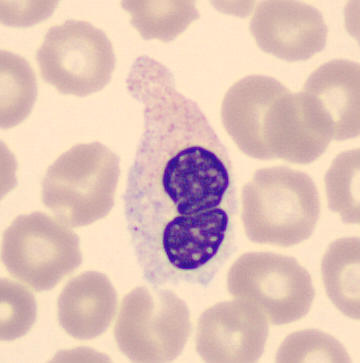 Image: MGG-stained. Peripheral blood film.

Q: What is this?
A: A stab cell.